Bone marrow aspirate smear — 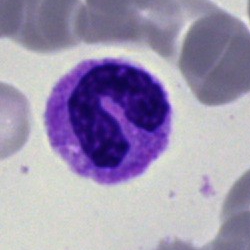

Q: What is shown here?
A: Band neutrophil.